Bone marrow aspirate smear — 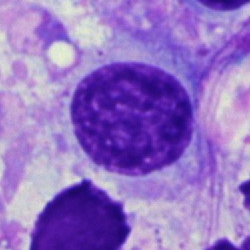
Q: What is shown here?
A: It is an artefact.